Bone marrow smear — 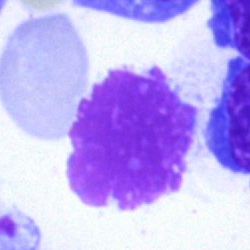
Impression — artefact.